Field centered on one cell · bone marrow smear · brightfield microscopy, 40× oil immersion.
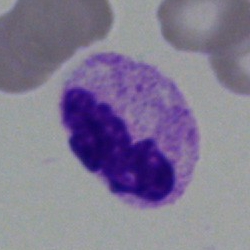
A polymorphonuclear neutrophil.